May-Grünwald-Giemsa stain. Brightfield microscopy, 40× oil immersion. Bone marrow aspirate smear:
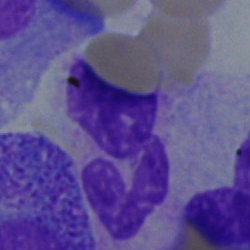
Neutrophil (segmented).